Bone marrow aspirate smear: 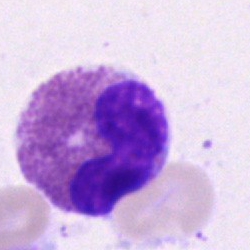The morphological class is eosinophil.